Bone marrow smear — 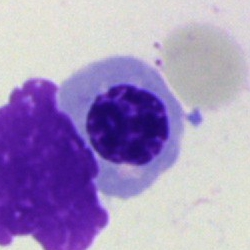Showing a nucleated red blood cell.